Bone marrow smear:
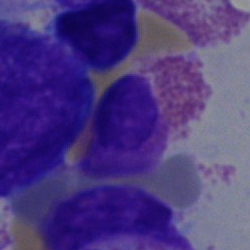
The cell shown is an eosinophil.